Bone marrow aspirate smear — 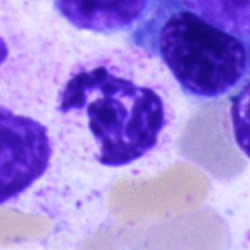 Neutrophil (segmented).